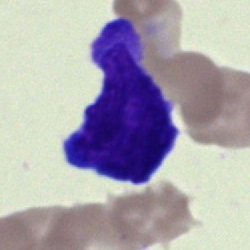

Specimen: bone marrow smear.
Morphological class: blast.